Bone marrow aspirate smear
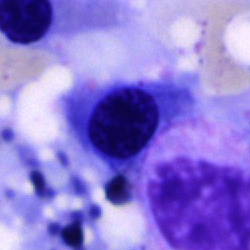

An unidentifiable cell.